Field centered on one cell · bone marrow aspirate smear — 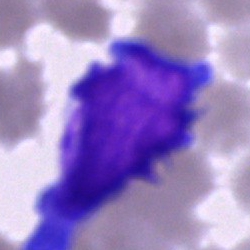
Cell type: blast cell.